Bone marrow aspirate smear: 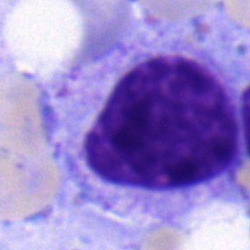

Morphological class — myelocyte.